Romanowsky-type stain; peripheral blood smear
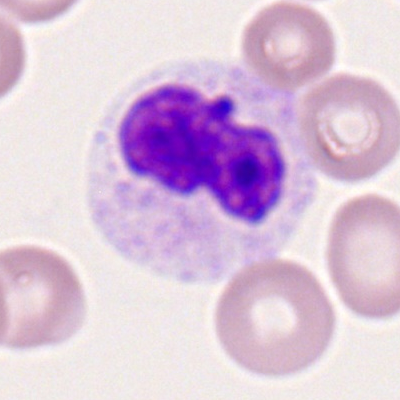
Morphology — polymorphonuclear neutrophil.